Peripheral blood smear — 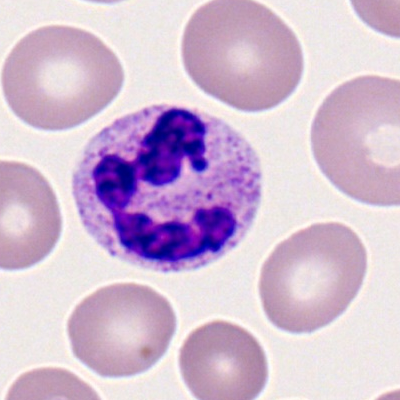

Impression → polymorphonuclear neutrophil.